Bone marrow smear: 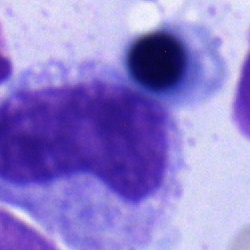

Morphology consistent with a metamyelocyte.